Peripheral blood film.
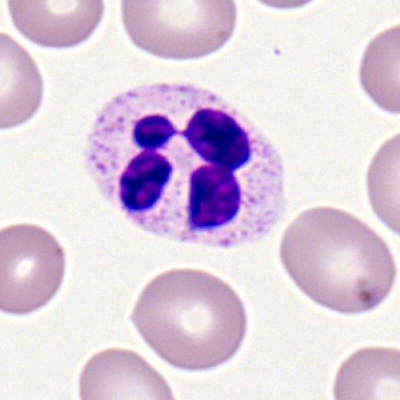

This is a neutrophil (segmented).